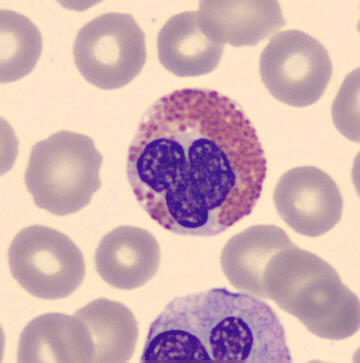 360×363 px. Peripheral blood smear. The cell shown is an eosinophilic granulocyte.